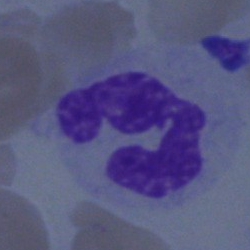 Specimen: bone marrow aspirate smear.
Morphological class: polymorphonuclear neutrophil.